Bone marrow smear: 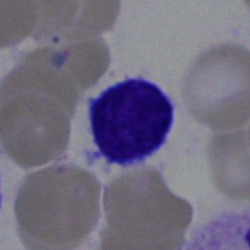

Cell at the center identified as a lymphocyte.